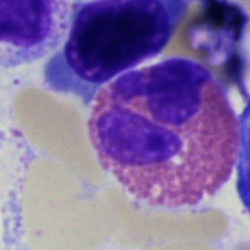 The cell shown is an eosinophilic granulocyte.